40× oil immersion · bone marrow smear:
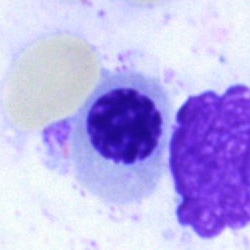Impression → nucleated red blood cell.